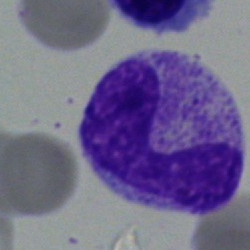

Cell type — stab cell.